250×250 px. Bone marrow smear. Brightfield, 40× oil-immersion objective:
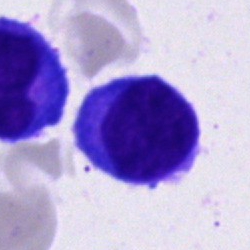

Cell — lymphocyte.